Bone marrow aspirate smear:
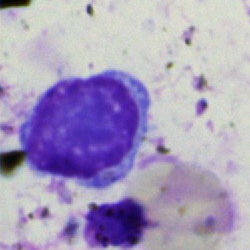Q: Identify the cell.
A: It is a lymphocyte.